250 by 250 pixels; bone marrow smear; May-Grünwald-Giemsa stain: 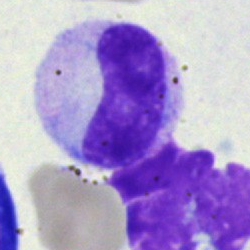

Q: What is shown here?
A: It is a stab cell.